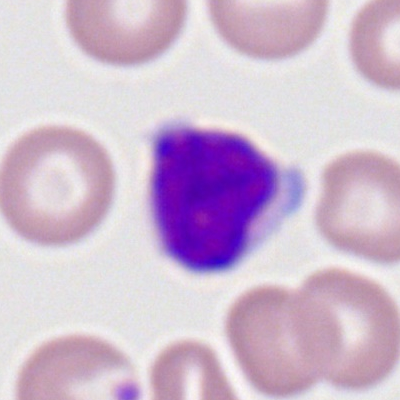 Cell type = typical lymphocyte.